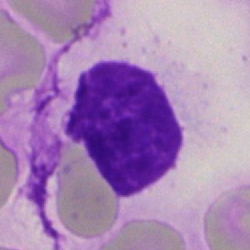

Showing an artefact.